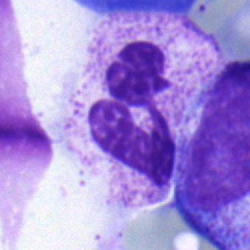Q: What is the morphological classification of this cell?
A: Segmented neutrophil.